May-Grünwald-Giemsa/Pappenheim stain; brightfield, 40× oil-immersion objective; bone marrow smear: 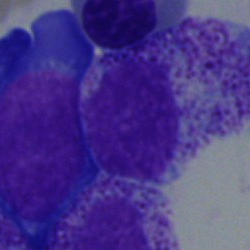 Specimen: bone marrow smear.
Cell: myelocyte.
Lineage: myeloid.